Bone marrow aspirate smear. Single-cell crop — 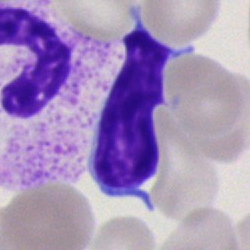

The cell shown is a lymphocyte.